Single-cell crop · bone marrow smear: 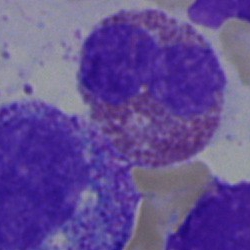 Impression — eosinophil.